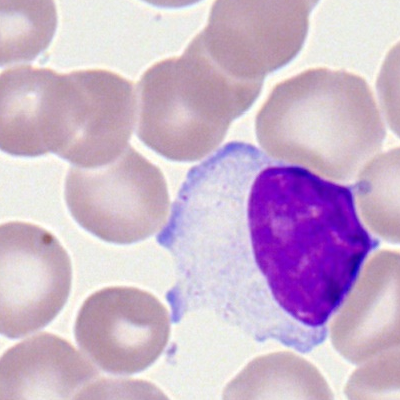 A typical lymphocyte.